Peripheral blood film; cropped around one cell.
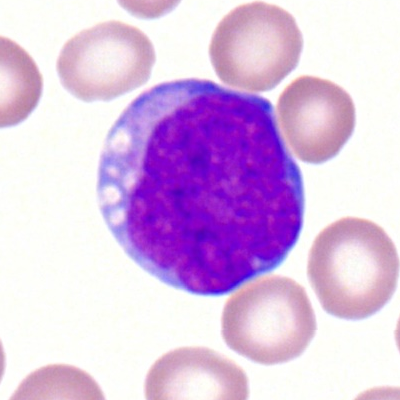 Classification = myeloblast.